Bone marrow smear · May-Grünwald-Giemsa stain.
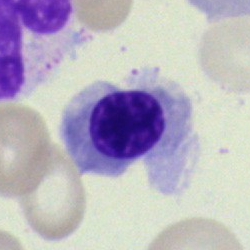Classification: normoblast.